Bone marrow smear. 250 by 250 pixels. Cell of interest centered in the field.
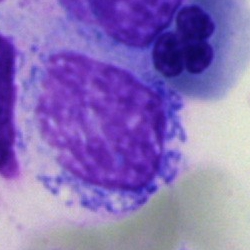

Q: What is shown here?
A: An artifact.